Bone marrow smear; single-cell crop; 250×250
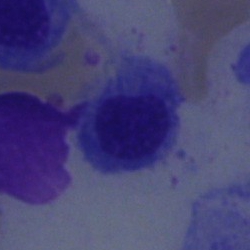 Q: Which cell type is shown here?
A: Normoblast.